Bone marrow aspirate smear — 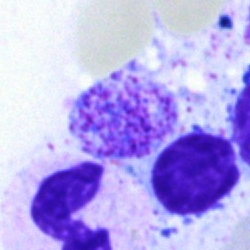

Specimen: bone marrow aspirate smear.
Cell type: artefact.